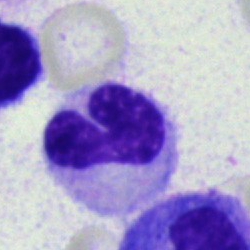 Morphology — band-form neutrophil.